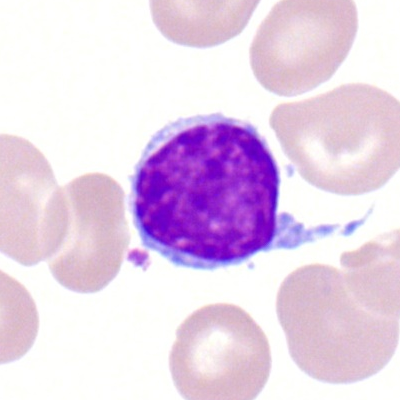

Morphology — lymphocyte.